Bone marrow aspirate smear — 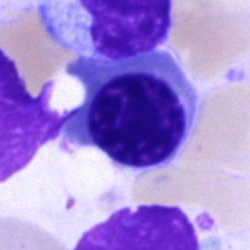
Morphology consistent with a nucleated red cell.